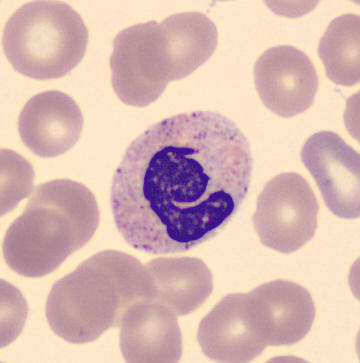This is a neutrophil (segmented).

Acquisition: Image size 360×363. Peripheral blood film.